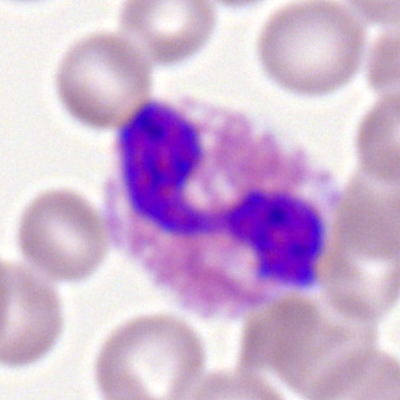

Q: What cell is this?
A: Eosinophil.